Bone marrow smear; MGG-stained; field centered on one cell — 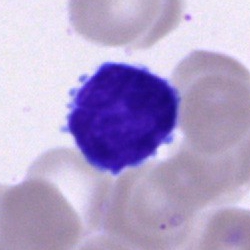A lymphocyte.